Image size 250×250. Bone marrow smear:
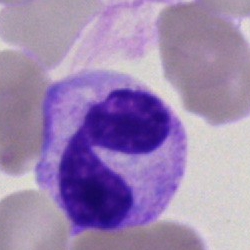 The morphological class is neutrophil (segmented).